Bone marrow aspirate smear: 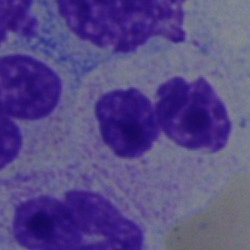Segmented neutrophil.